Bone marrow aspirate smear.
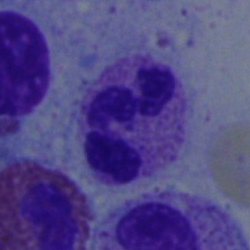

The cell type is neutrophil (segmented).